Bone marrow aspirate smear; cell of interest centered in the field: 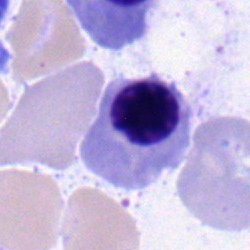
The cell shown is a normoblast.